Bone marrow aspirate smear.
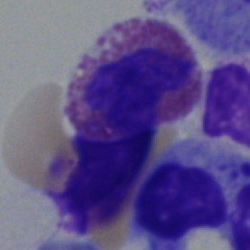

Q: What type of cell is this?
A: It is an eosinophil.